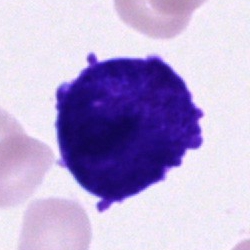
Q: What is the morphological classification of this cell?
A: An unidentifiable cell.